Bone marrow aspirate smear. Field centered on one cell: 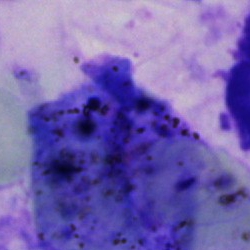The cell shown is an artefact.